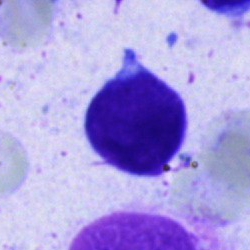Q: What is shown here?
A: It is a lymphocyte.